Bone marrow aspirate smear
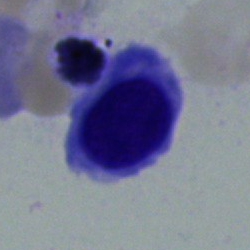 Q: What is the morphological classification of this cell?
A: It is a nucleated red cell.